Bone marrow smear; brightfield, 40× oil-immersion objective
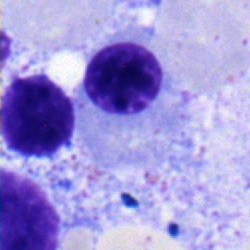Specimen: bone marrow aspirate smear.
Classification: lymphocyte.